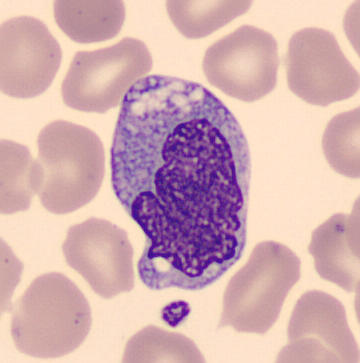Q: What type of cell is this?
A: This is a monocyte.

Preparation: Peripheral blood film.